Bone marrow aspirate smear
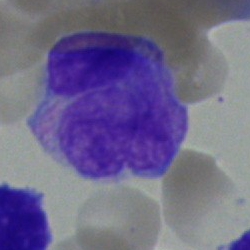
Cell — blast cell.